Bone marrow aspirate smear
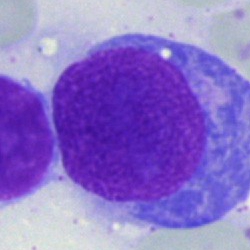Showing a proerythroblast.